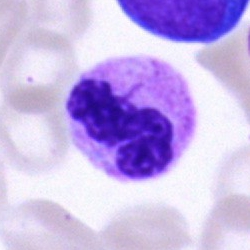
Specimen: bone marrow smear.
Cell type: neutrophil (segmented).
Lineage: myeloid.